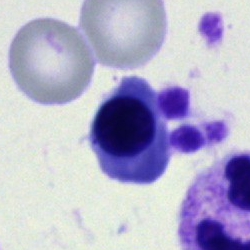 Q: What is shown here?
A: It is a nucleated red blood cell.